Peripheral blood film
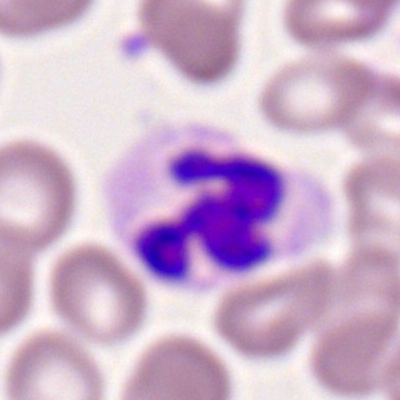

This is a segmented neutrophil.